Peripheral blood smear:
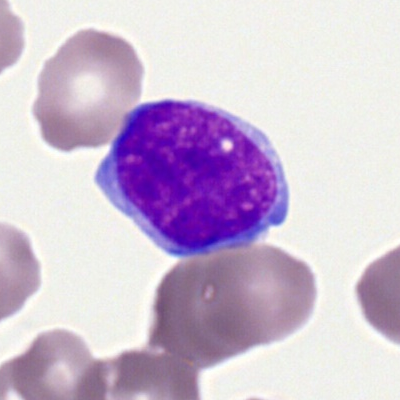Q: What is shown here?
A: A myeloblast.